Bone marrow smear: 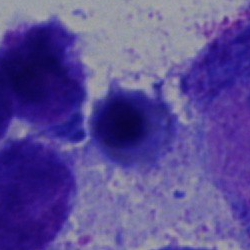 {"cell_type": "erythroblast", "lineage": "erythroid"}